Bone marrow aspirate smear. 250 by 250 pixels
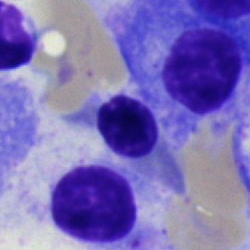{"cell_type": "plasmacyte", "lineage": "lymphoid"}